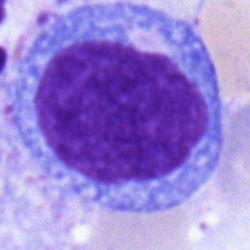Q: What cell is this?
A: Lymphocyte.